250 by 250 pixels · field centered on one cell · bone marrow smear:
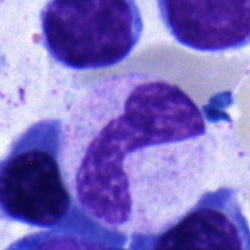Q: Which cell type is shown here?
A: It is a neutrophil (segmented).